Bone marrow smear; 40× objective, oil immersion
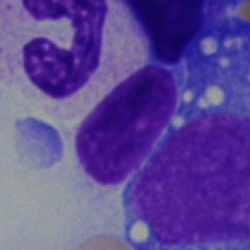

Showing a stab cell.